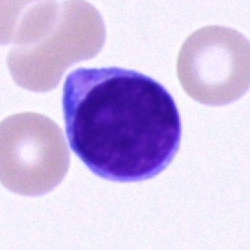
Cell: lymphocyte.